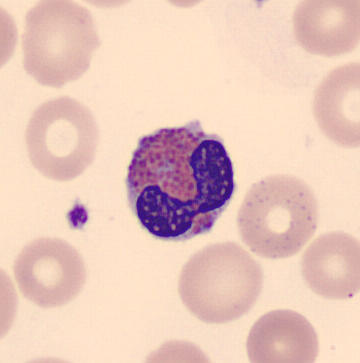Specimen: peripheral blood film.
Cell type: eosinophilic granulocyte.
Lineage: myeloid.